Peripheral blood smear.
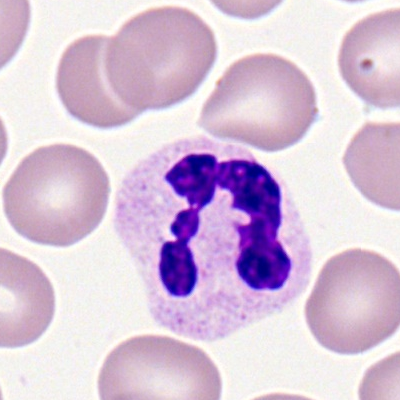 The cell is segmented neutrophil.